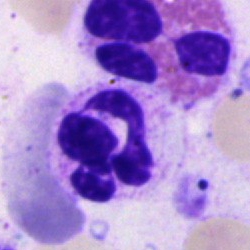
This is a polymorphonuclear neutrophil.